Bone marrow smear.
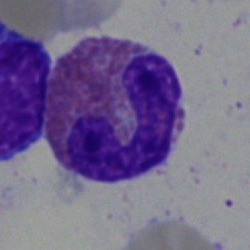Cell: eosinophil.